Pappenheim-stained; bone marrow smear.
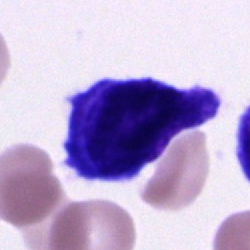
Cell = unidentifiable cell.